Bone marrow smear: 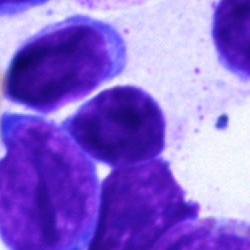 Impression → lymphocyte.